Bone marrow smear · May-Grünwald-Giemsa/Pappenheim stain:
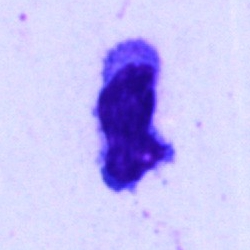 Specimen: bone marrow smear.
Classification: lymphocyte.
Lineage: lymphoid.